Bone marrow aspirate smear — 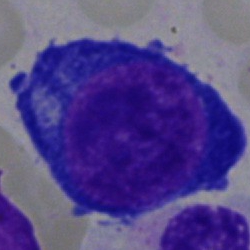

Cell = pronormoblast.